Bone marrow aspirate smear: 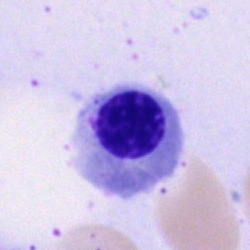 Normoblast.